Bone marrow smear — 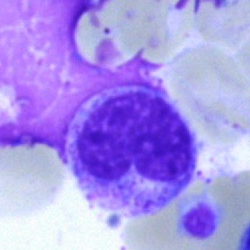 Cell — metamyelocyte.